Bone marrow smear.
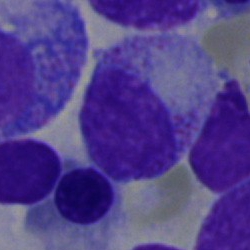Cell at the center identified as a myelocyte.